Bone marrow smear.
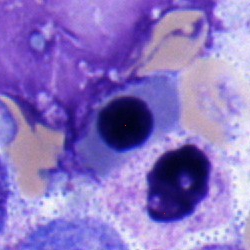Morphology consistent with a normoblast.